Cell of interest centered in the field · 40× oil immersion · bone marrow aspirate smear — 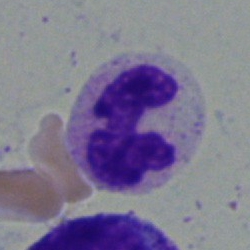

This is a neutrophil (segmented).